Peripheral blood smear. 100× oil immersion — 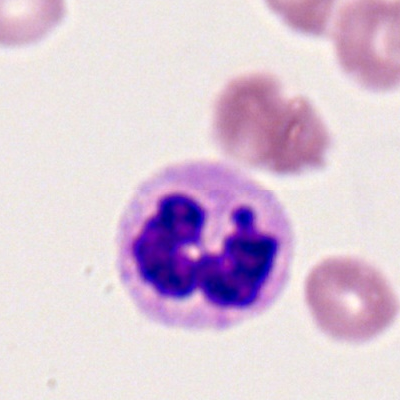
Classification: segmented neutrophil.